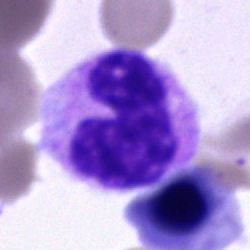
Showing a neutrophil (band).